Bone marrow aspirate smear; May-Grünwald-Giemsa/Pappenheim stain; brightfield microscopy, 40× oil immersion: 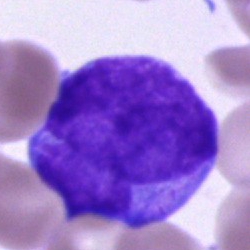

Morphology consistent with a blast.